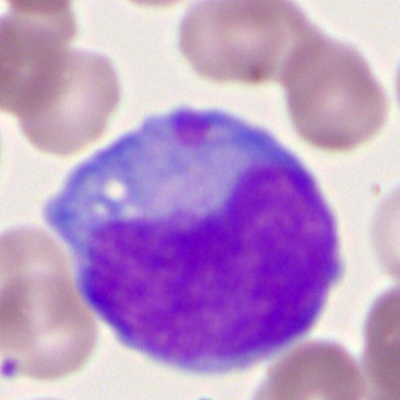

Cell type = myeloblast.